Bone marrow aspirate smear.
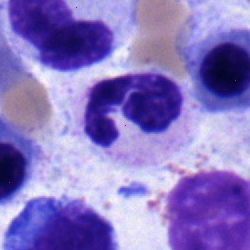The cell shown is a polymorphonuclear neutrophil.